Bone marrow smear:
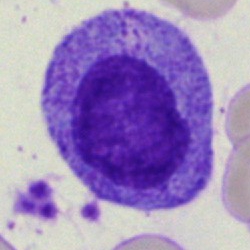A progranulocyte.